Bone marrow aspirate smear. May-Grünwald-Giemsa/Pappenheim stain: 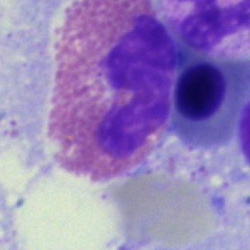
Morphological class — eosinophilic granulocyte.